May-Grünwald-Giemsa/Pappenheim stain. Bone marrow smear. 250 by 250 pixels: 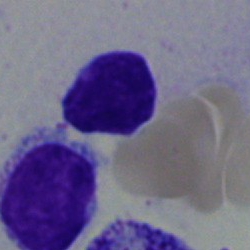 A lymphocyte.